Bone marrow aspirate smear
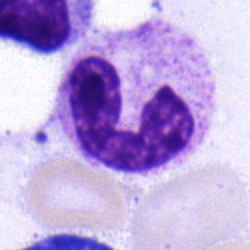
Morphological class = band-form neutrophil.